MGG-stained · bone marrow aspirate smear — 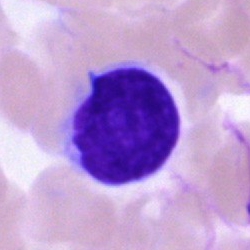
The cell shown is a lymphocyte.